Bone marrow aspirate smear · 250×250
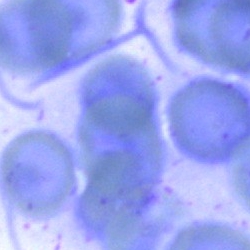
Q: What is shown here?
A: This is an artefact.